Cropped around one cell; bone marrow smear; brightfield microscopy, 40× oil immersion:
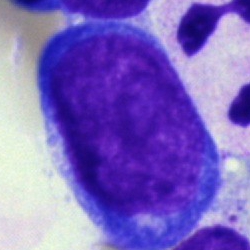
Cell — pronormoblast.